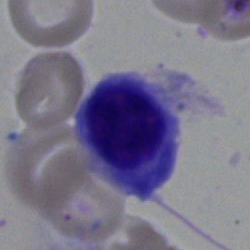Cell type — erythroblast.